Peripheral blood smear: 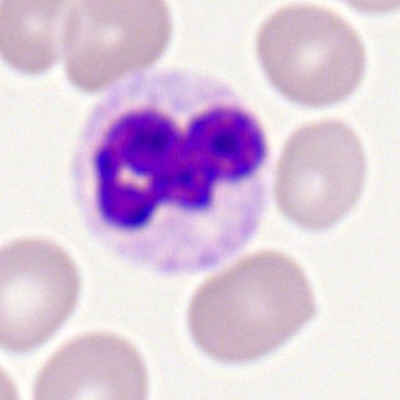Cell type — neutrophil (segmented).